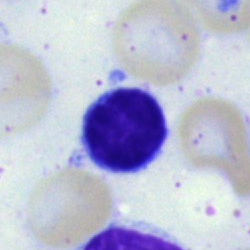
Specimen: bone marrow aspirate smear.
Morphological class: lymphocyte.
Lineage: lymphoid.